Field centered on one cell; bone marrow smear
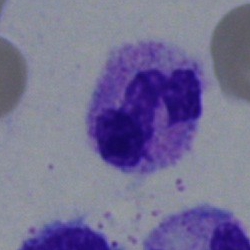
Specimen: bone marrow aspirate smear.
Cell type: polymorphonuclear neutrophil.